Bone marrow aspirate smear: 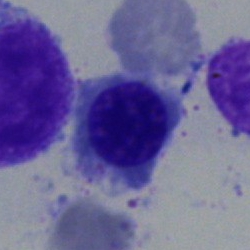Specimen: bone marrow aspirate smear.
Morphological class: nucleated red cell.
Lineage: erythroid.